Bone marrow smear — 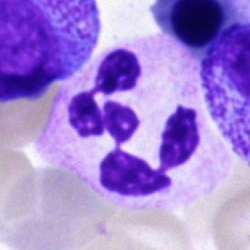
Morphology → polymorphonuclear neutrophil.